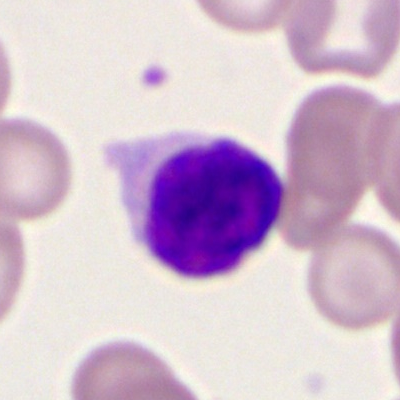 Q: What cell is this?
A: This is a typical lymphocyte.